Bone marrow smear.
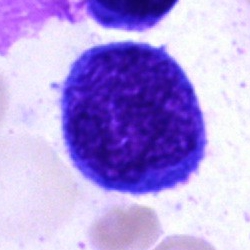
A blast cell.